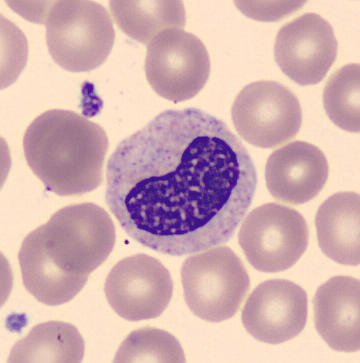
Peripheral blood smear showing a metamyelocyte.